Peripheral blood film:
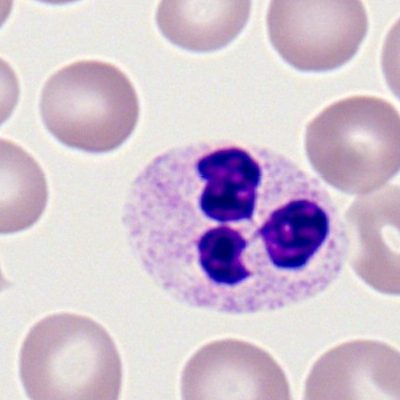
The classification is segmented neutrophil.